Bone marrow aspirate smear: 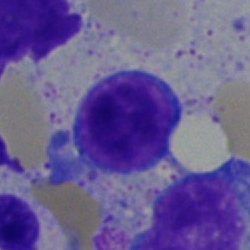Cell type: lymphocyte.